May-Grünwald-Giemsa stain. Bone marrow smear — 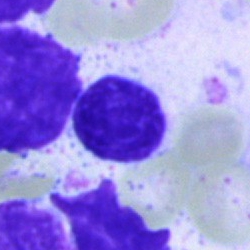

Morphology consistent with a lymphocyte.